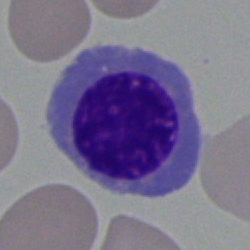

Cell type — normoblast.